May-Grünwald-Giemsa stain · bone marrow smear.
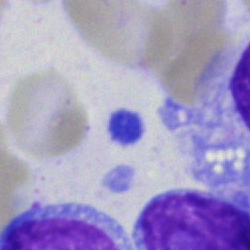Morphological class — artifact.